Bone marrow aspirate smear; single-cell crop: 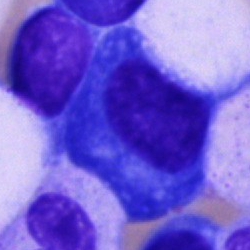
This is a plasma cell.